Bone marrow smear.
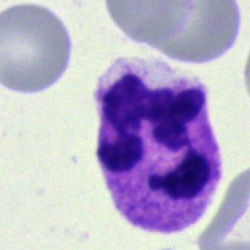Q: Identify the cell.
A: Neutrophil (segmented).